Bone marrow smear — 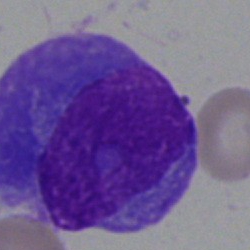 Morphological class = monocyte.